Peripheral blood film. 400 by 400 pixels: 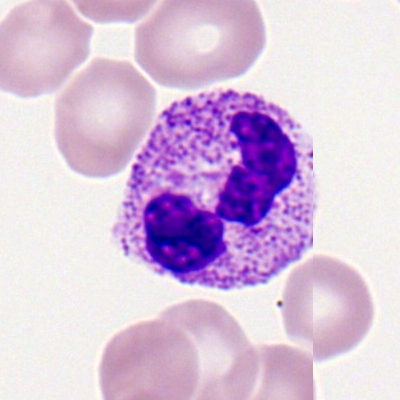Morphological class: polymorphonuclear neutrophil.